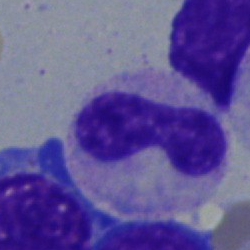
Morphology consistent with a band neutrophil.